Bone marrow smear · May-Grünwald-Giemsa/Pappenheim stain: 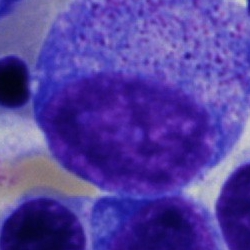The cell is progranulocyte.